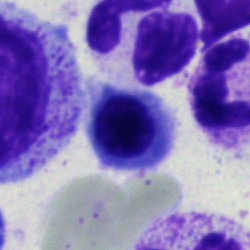

Q: What is the morphological classification of this cell?
A: Nucleated red blood cell.